Bone marrow aspirate smear:
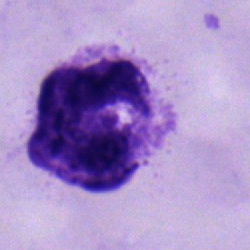
The morphological class is polymorphonuclear neutrophil.